MGG-stained. Bone marrow smear — 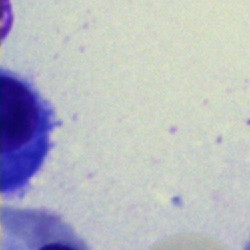 Impression — artifact.